Brightfield, 40× oil-immersion objective. Bone marrow smear.
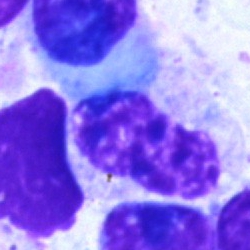
Q: Identify the cell.
A: It is a neutrophil (band).